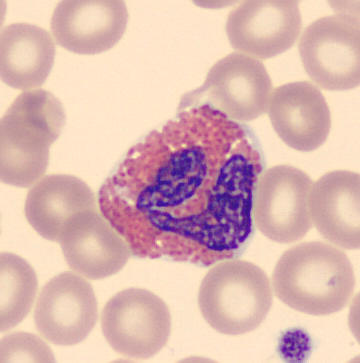

The cell shown is an eosinophilic granulocyte.